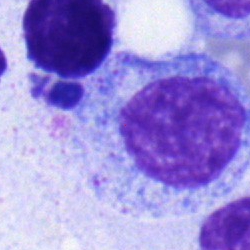 Bone marrow aspirate smear, cell at the center — myelocyte.